Bone marrow smear
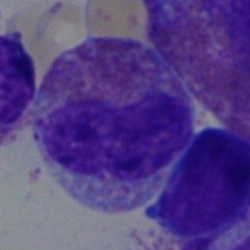{"cell_type": "eosinophilic granulocyte", "lineage": "myeloid"}